Bone marrow aspirate smear: 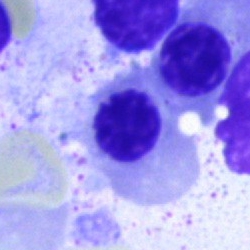 An erythroblast.